Bone marrow smear
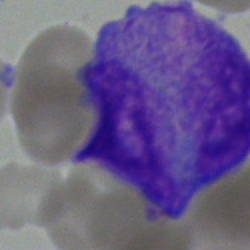
Impression — blast.